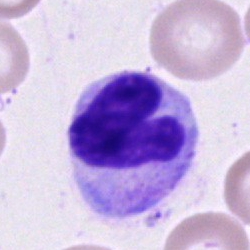
Showing a neutrophil (band).